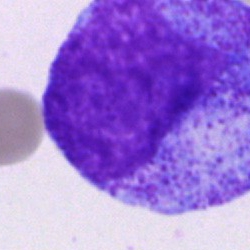

Promyelocyte.